250 by 250 pixels · bone marrow smear · 40× oil immersion — 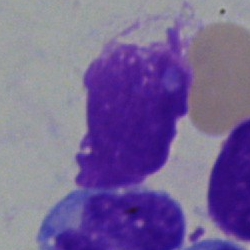
The cell shown is an artifact.